Bone marrow aspirate smear
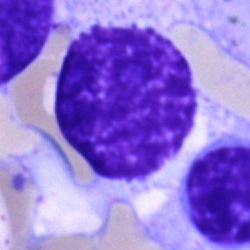 {"cell_type": "artefact"}